Bone marrow aspirate smear — 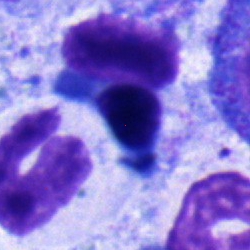 A nucleated red blood cell.